Single-cell crop. Image size 250×250. Bone marrow smear
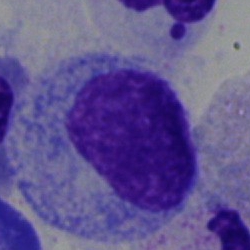

Impression — promyelocyte.